Bone marrow smear; brightfield, 40× oil-immersion objective.
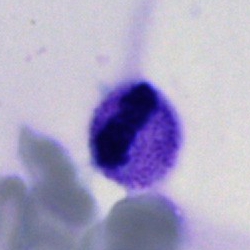
Cell = band neutrophil.